May-Grünwald-Giemsa stain. 40× oil immersion. Bone marrow aspirate smear:
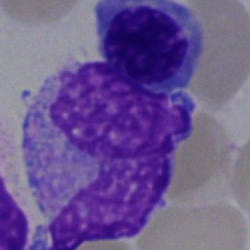Monocyte.